Bone marrow smear
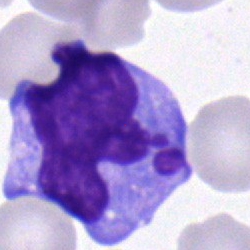

Cell at the center identified as a monocyte.